Bone marrow aspirate smear.
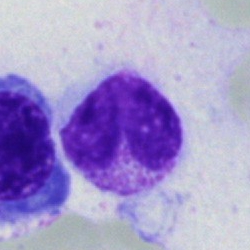A stab cell.